Brightfield, 40× oil-immersion objective · bone marrow smear · May-Grünwald-Giemsa/Pappenheim stain:
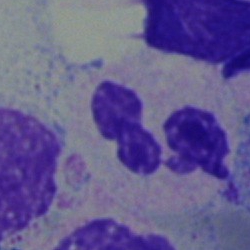 Segmented neutrophil.